Bone marrow aspirate smear · cropped around one cell · May-Grünwald-Giemsa/Pappenheim stain: 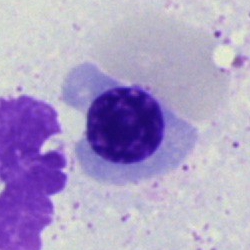 Normoblast.